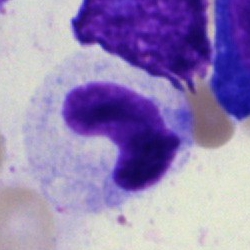A band-form neutrophil.